Bone marrow aspirate smear — 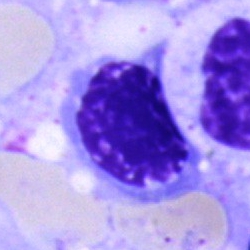 Erythroblast.